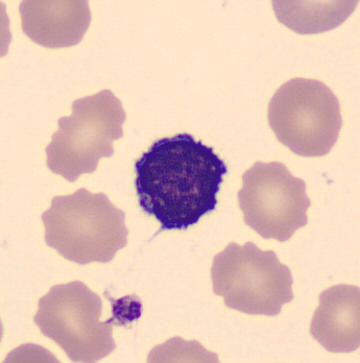 Acquisition: Peripheral blood film. The cell shown is a lymphocyte.